Bone marrow smear
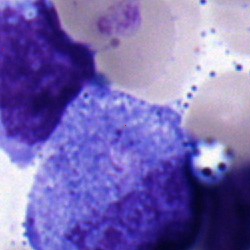
Showing a myelocyte.